Bone marrow aspirate smear; cell of interest centered in the field; 250 by 250 pixels:
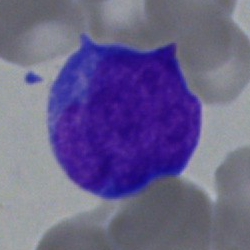Cell: blast.